Bone marrow aspirate smear
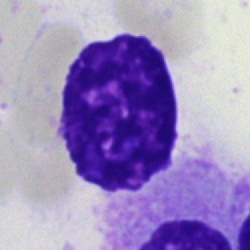An artefact.